Bone marrow aspirate smear. Field centered on one cell. Brightfield, 40× oil-immersion objective:
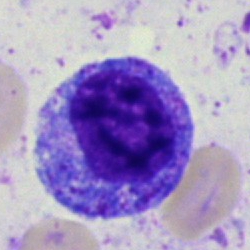 Morphology — progranulocyte.